Pappenheim-stained · bone marrow smear:
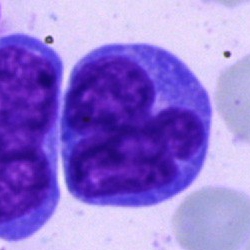{"cell_type": "blast"}